Bone marrow smear; May-Grünwald-Giemsa/Pappenheim stain:
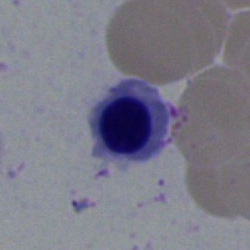 The cell type is normoblast.